Bone marrow aspirate smear · brightfield, 40× oil-immersion objective.
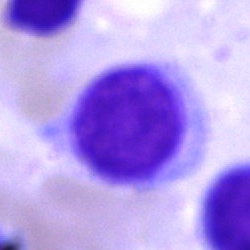
Q: Which cell type is shown here?
A: It is a lymphocyte.